Bone marrow aspirate smear. Cropped around one cell: 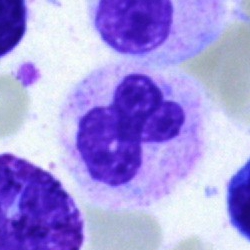 Q: What cell is this?
A: Neutrophil (segmented).